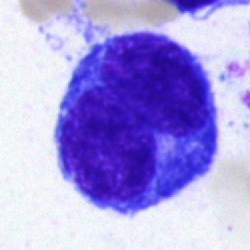
This is a monocyte.